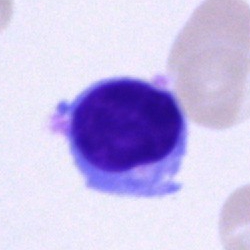
Cell: lymphocyte.